Romanowsky-type stain · peripheral blood film:
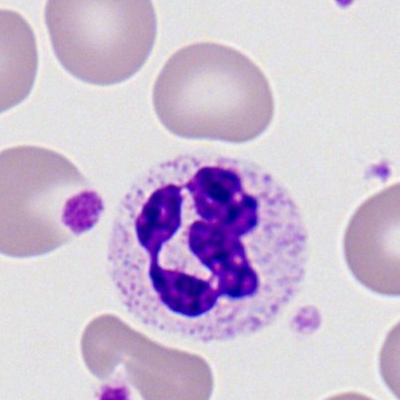Cell at the center identified as a neutrophil (segmented).